Bone marrow aspirate smear — 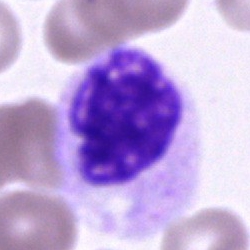
Morphological class = unidentifiable cell.